Bone marrow aspirate smear: 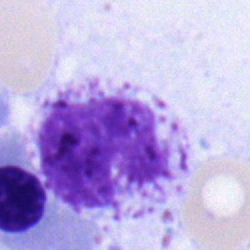

Morphology — basophil.